Cell of interest centered in the field · bone marrow aspirate smear — 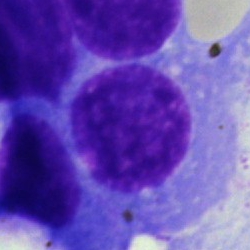Cell — plasma cell.